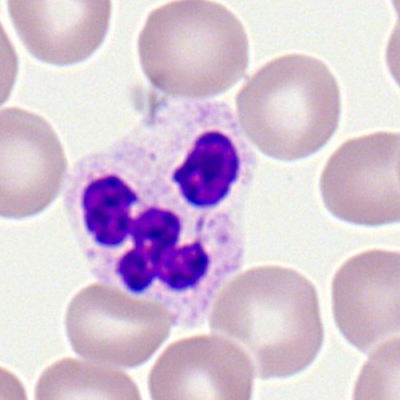 Impression — polymorphonuclear neutrophil.